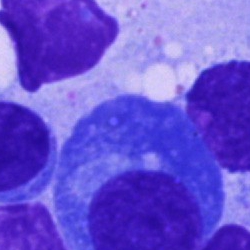Morphology — plasmacyte.